Bone marrow aspirate smear. 250×250.
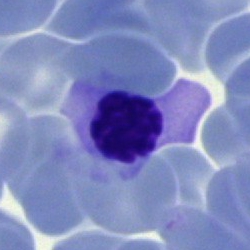
Specimen: bone marrow smear.
Cell: erythroblast.